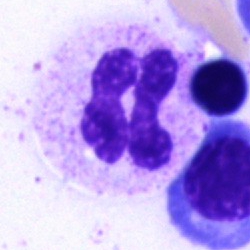 Specimen: bone marrow smear.
Morphological class: segmented neutrophil.
Lineage: myeloid.